Bone marrow aspirate smear
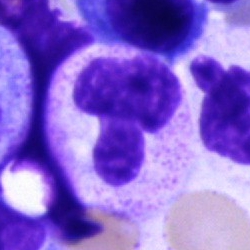
Morphological class: segmented neutrophil.